Peripheral blood film. M8 digital microscope (Precipoint), 100× oil immersion:
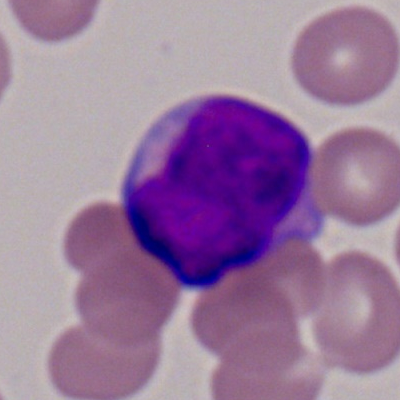 This is a myeloid blast.